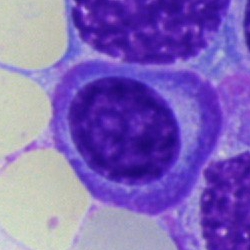

Cell type: plasmacyte.